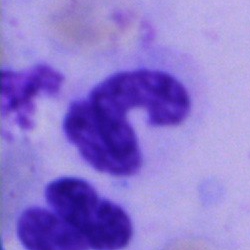 Q: Which cell type is shown here?
A: This is a polymorphonuclear neutrophil.